Cell of interest centered in the field; bone marrow smear:
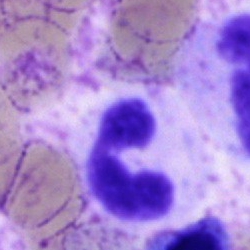The cell shown is a segmented neutrophil.